Bone marrow aspirate smear:
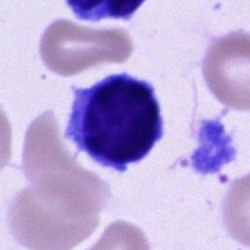

This is a lymphocyte.